Bone marrow smear: 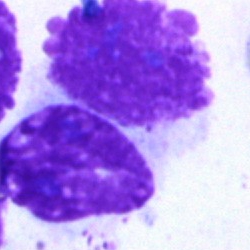Specimen: bone marrow smear.
Cell type: artefact.